Bone marrow aspirate smear · 40× oil immersion:
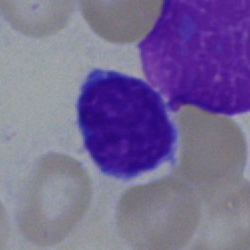 Cell at the center identified as a lymphocyte.